Bone marrow aspirate smear:
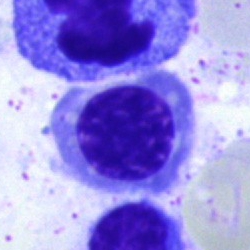

Specimen: bone marrow aspirate smear.
Cell: basophil.
Lineage: myeloid.